Bone marrow smear: 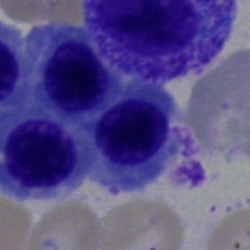Morphological class — nucleated red cell.